Bone marrow aspirate smear; brightfield microscopy, 40× oil immersion: 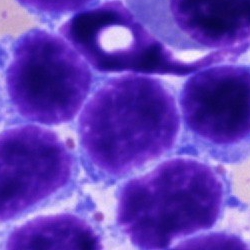 Q: What is shown here?
A: Lymphocyte.